Peripheral blood smear.
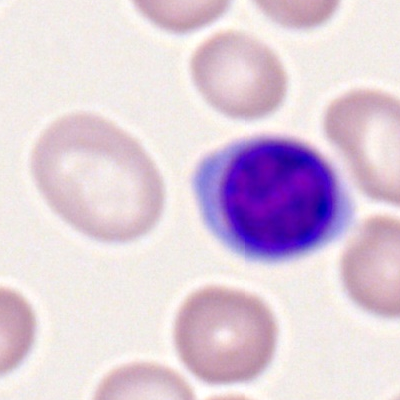 Classification: typical lymphocyte.